Peripheral blood smear
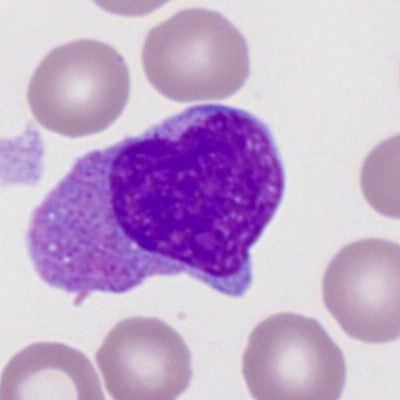

Cell at the center identified as a myeloblast.